Field centered on one cell · Pappenheim-stained · bone marrow smear.
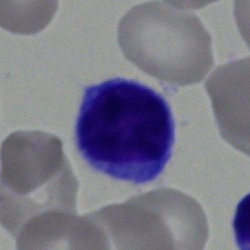
Q: What cell is this?
A: It is a lymphocyte.